Peripheral blood film
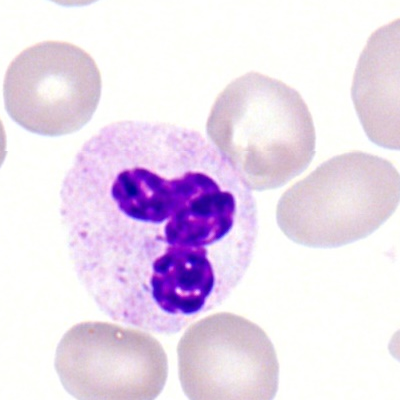

The cell is polymorphonuclear neutrophil.